Bone marrow smear
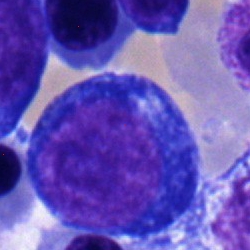 Cell at the center identified as a proerythroblast.